May-Grünwald-Giemsa stain · bone marrow aspirate smear · brightfield, 40× oil-immersion objective: 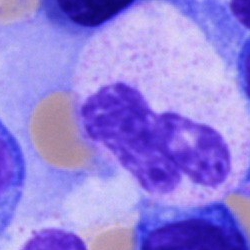A segmented neutrophil.